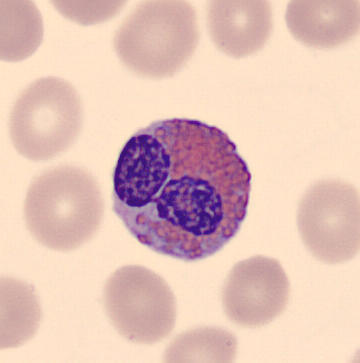 Peripheral blood smear.
An eosinophil.